Bone marrow smear · field centered on one cell · 40× oil immersion
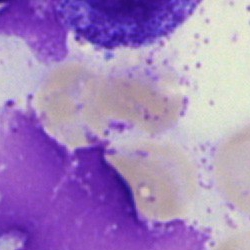The cell shown is an artifact.